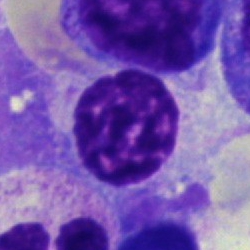
Showing a plasma cell.